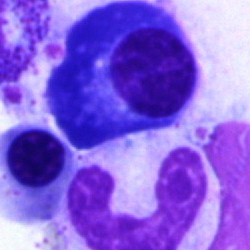
Cell: plasma cell.